Bone marrow aspirate smear.
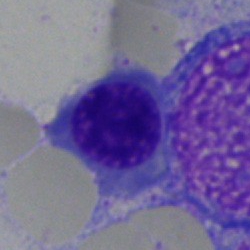
The cell type is nucleated red cell.